Bone marrow smear — 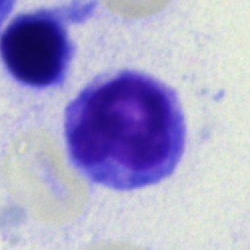

Morphology — lymphocyte.